Bone marrow aspirate smear; 250×250
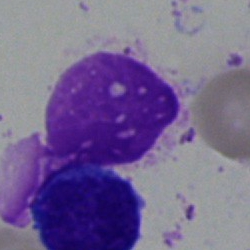

Cell — artifact.